Bone marrow aspirate smear. May-Grünwald-Giemsa/Pappenheim stain — 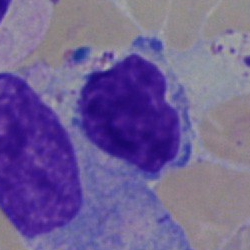

Specimen: bone marrow smear.
Cell type: lymphocyte.